Bone marrow smear; brightfield, 40× oil-immersion objective.
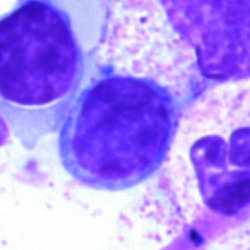
Morphology — lymphocyte.